Romanowsky-type stain. Cell of interest centered in the field. Peripheral blood smear
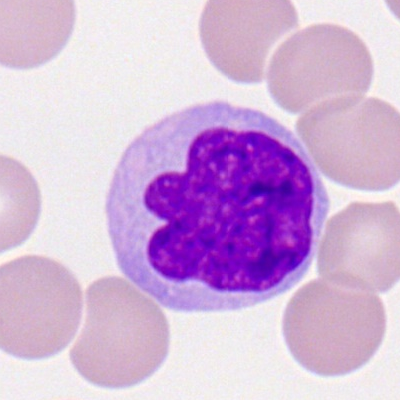

Morphology → lymphocyte.